Bone marrow aspirate smear
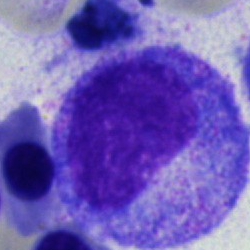 Q: What is shown here?
A: Promyelocyte.